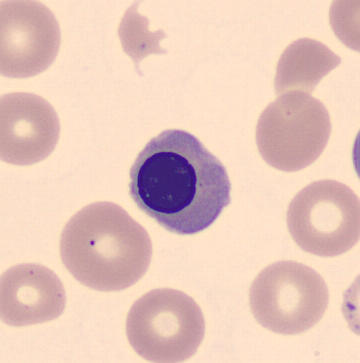

Impression → normoblast.